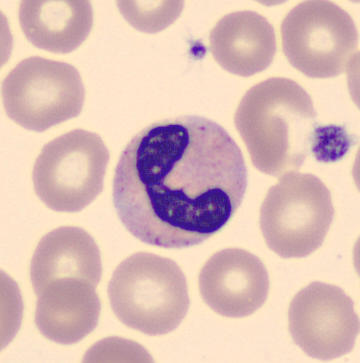
Preparation: Peripheral blood film · MGG-stained. The cell shown is a band-form neutrophil.